Pappenheim-stained · bone marrow aspirate smear · single-cell crop
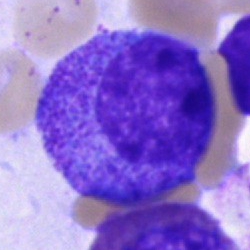

Q: What cell is this?
A: A progranulocyte.